Peripheral blood film. Field centered on one cell: 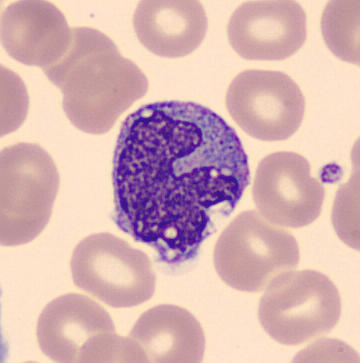

Q: Which cell type is shown here?
A: This is a monocyte.